Bone marrow aspirate smear.
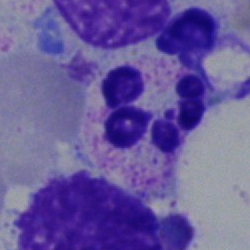Q: What cell is this?
A: Segmented neutrophil.